250×250; single-cell crop; bone marrow smear:
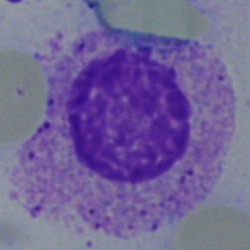
Specimen: bone marrow smear.
Morphological class: erythroblast.